Cell of interest centered in the field · peripheral blood film · Romanowsky-stained: 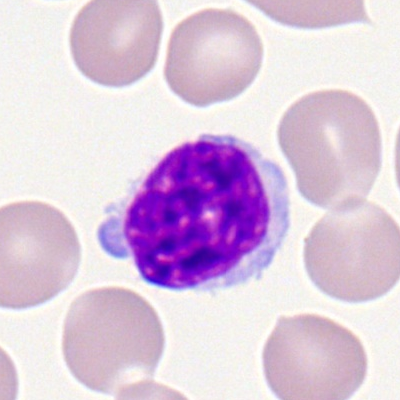
Cell — typical lymphocyte.